Pappenheim-stained. Bone marrow aspirate smear. Image size 250×250.
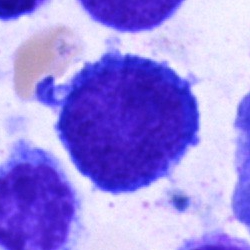

Morphology → proerythroblast.